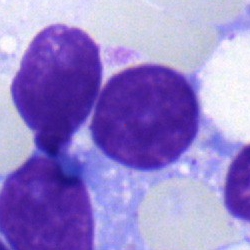 A lymphocyte on a bone marrow smear.